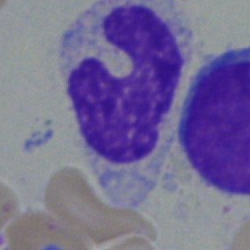

Q: What is the morphological classification of this cell?
A: It is a metamyelocyte.